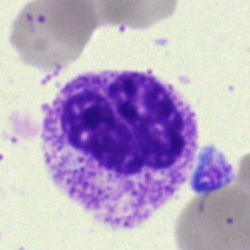 Showing a polymorphonuclear neutrophil.